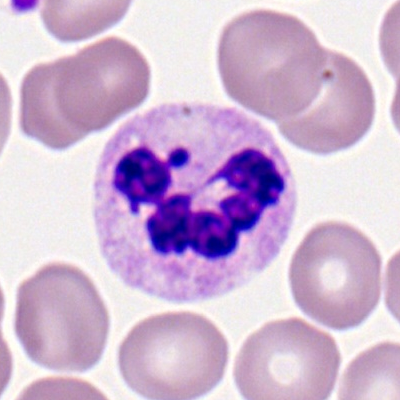
Q: Identify the cell.
A: It is a segmented neutrophil.